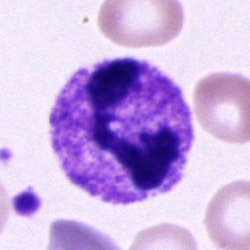 Morphological class — neutrophil (segmented).